Bone marrow aspirate smear; brightfield, 40× oil-immersion objective
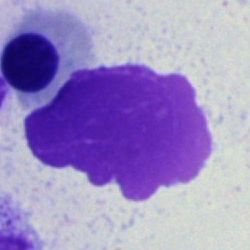
The cell shown is an artefact.